Bone marrow aspirate smear — 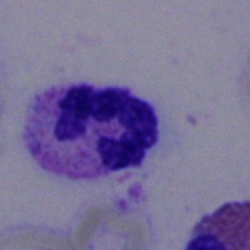 Specimen: bone marrow smear.
Cell: segmented neutrophil.
Lineage: myeloid.